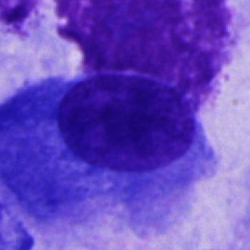A cell not matching the other categories on a bone marrow smear.